Bone marrow aspirate smear.
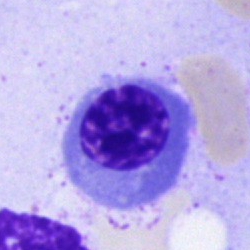

Cell at the center identified as a normoblast.